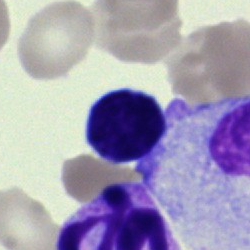

Cell = artifact.